Bone marrow aspirate smear. 250×250 px: 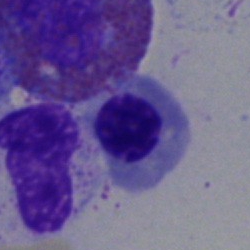A nucleated red cell.